Bone marrow aspirate smear
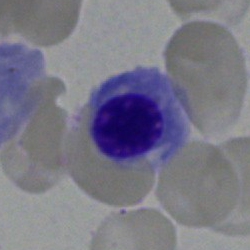

A nucleated red blood cell.